Bone marrow smear · single-cell crop · 40× oil immersion: 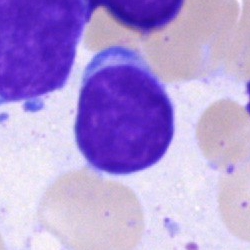
{"cell_type": "lymphocyte", "lineage": "lymphoid"}